Bone marrow smear:
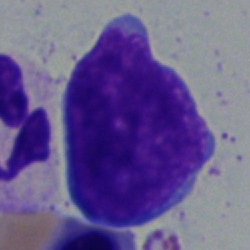 Morphology consistent with a blast.